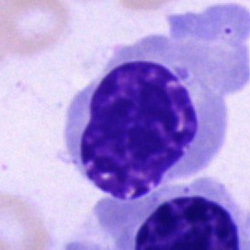Classification: nucleated red blood cell.